Bone marrow aspirate smear
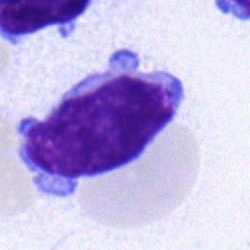

Showing a lymphocyte.